Bone marrow smear. Image size 250×250
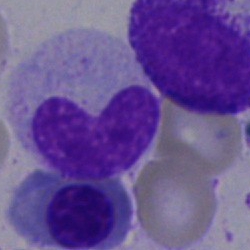 Q: Which cell type is shown here?
A: It is a neutrophil (band).